Bone marrow smear
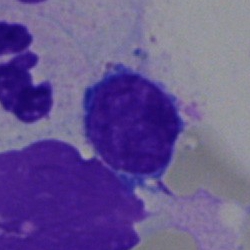
The cell shown is a lymphocyte.